MGG-stained. Bone marrow smear. 250×250 — 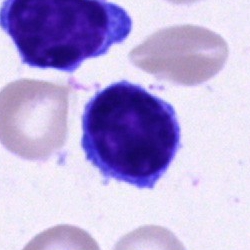 The cell shown is a lymphocyte.